Bone marrow aspirate smear · MGG-stained:
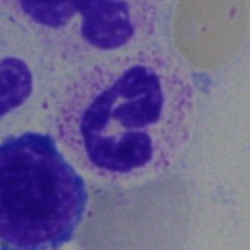

The cell type is neutrophil (segmented).